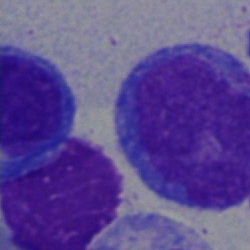{"cell_type": "progranulocyte", "lineage": "myeloid"}